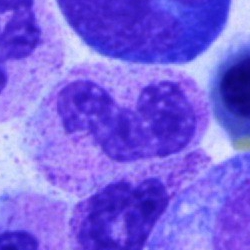

Cell type = neutrophil (band).